Bone marrow smear; 250×250 px; cropped around one cell:
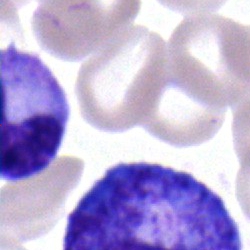Cell type = band-form neutrophil.